Bone marrow smear.
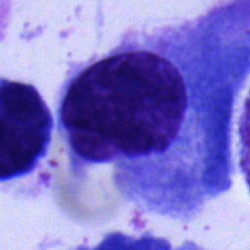 Impression → plasma cell.